Cropped around one cell · bone marrow smear:
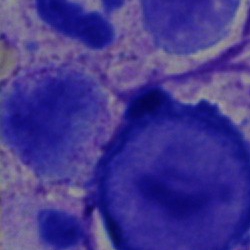

Morphology consistent with a proerythroblast.